Bone marrow aspirate smear — 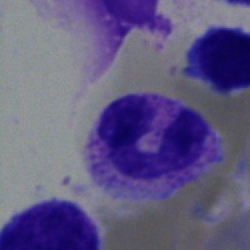
Morphological class — segmented neutrophil.